Bone marrow smear
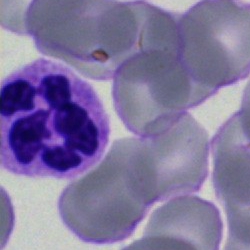 The cell shown is a polymorphonuclear neutrophil.